Bone marrow aspirate smear.
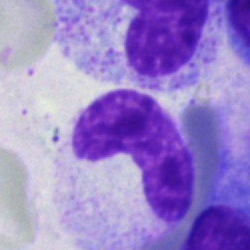{"cell_type": "stab cell", "lineage": "myeloid"}